Image size 250×250 · bone marrow smear: 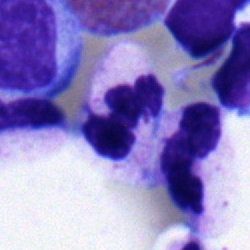 Q: What is the morphological classification of this cell?
A: A polymorphonuclear neutrophil.